Bone marrow smear.
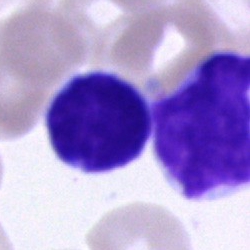

Impression — lymphocyte.